Bone marrow aspirate smear.
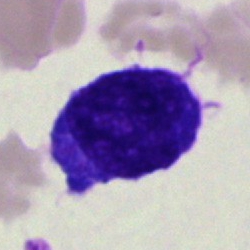 Q: What cell is this?
A: This is a blast.